Bone marrow aspirate smear:
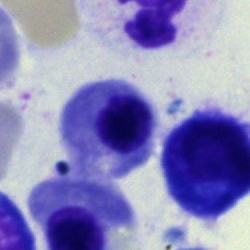 {"cell_type": "nucleated red blood cell", "lineage": "erythroid"}